Bone marrow smear. Field centered on one cell.
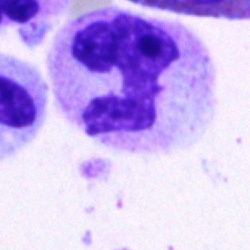
The cell shown is a polymorphonuclear neutrophil.